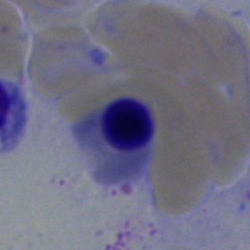
Impression → normoblast.